Peripheral blood smear. Image size 400×400
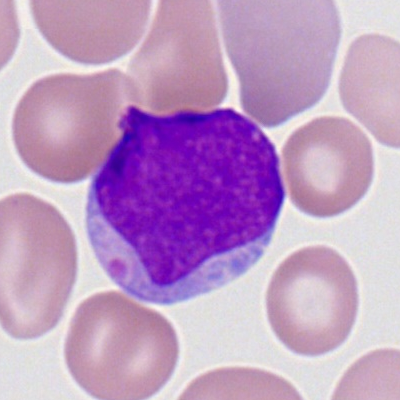
Specimen: peripheral blood smear.
Cell type: myeloblast.
Lineage: myeloid.